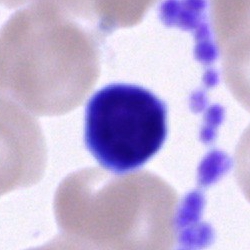Cell — lymphocyte.